Bone marrow aspirate smear:
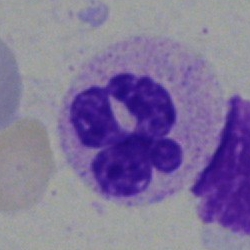

Q: What type of cell is this?
A: A polymorphonuclear neutrophil.